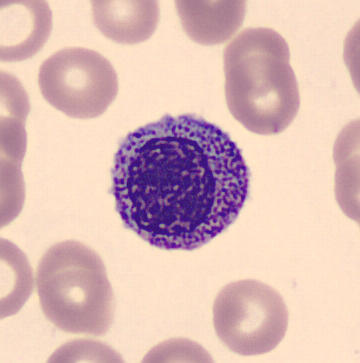The cell shown is a myelocyte.

Acquisition: Peripheral blood film; 360×363.